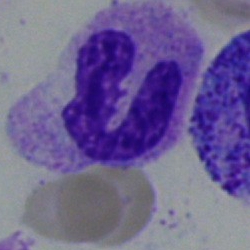
Morphological class: neutrophil (segmented).